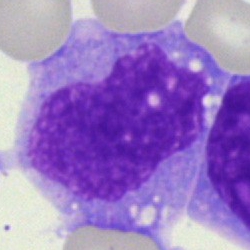 Bone marrow smear showing a monocyte.